Bone marrow smear. May-Grünwald-Giemsa stain: 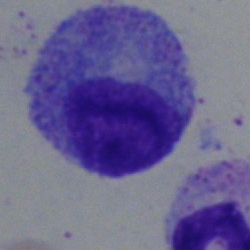 Cell at the center identified as a promyelocyte.